Cell of interest centered in the field. Bone marrow aspirate smear
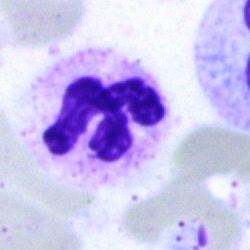

Cell type: segmented neutrophil.